Brightfield microscopy, 40× oil immersion; bone marrow smear
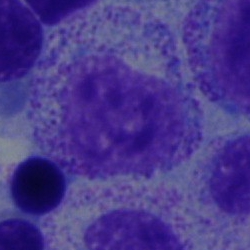
Morphological class = myelocyte.